Bone marrow aspirate smear. 250×250 px.
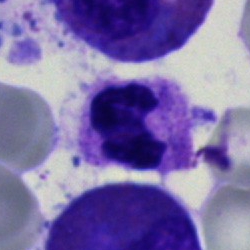

Q: What cell is this?
A: This is a segmented neutrophil.